Bone marrow aspirate smear
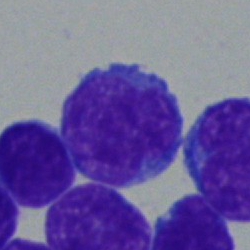 Specimen: bone marrow aspirate smear.
Morphological class: lymphocyte.
Lineage: lymphoid.